Bone marrow aspirate smear — 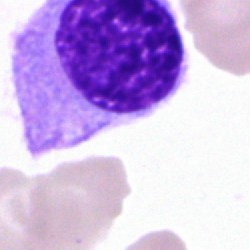
Classification: hairy cell.